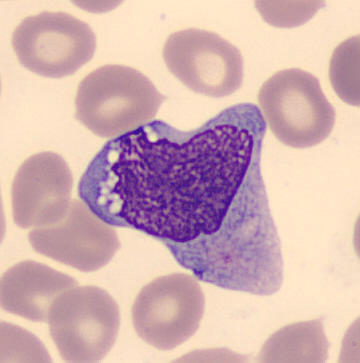
Preparation: Peripheral blood smear.

The cell shown is a monocyte.